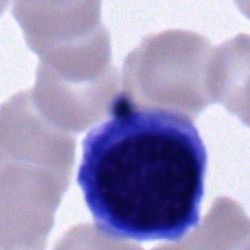 {"cell_type": "erythroblast"}